Bone marrow aspirate smear. Field centered on one cell
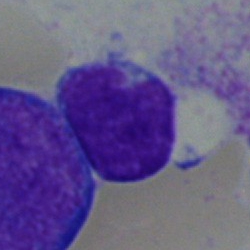

Morphology consistent with a lymphocyte.